Bone marrow aspirate smear. Pappenheim-stained
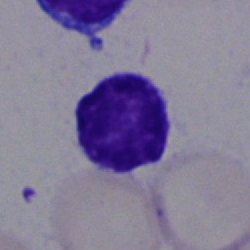

Q: Which cell type is shown here?
A: Lymphocyte.